40× objective, oil immersion · bone marrow aspirate smear · 250 by 250 pixels:
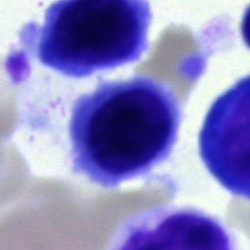
The cell type is erythroblast.